Brightfield, 40× oil-immersion objective. Bone marrow smear. Field centered on one cell — 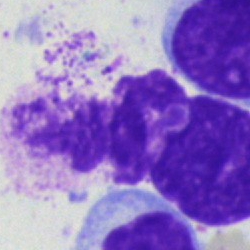 The cell shown is an artifact.